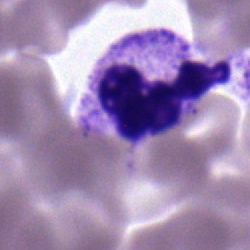
Classification: polymorphonuclear neutrophil.